Brightfield microscopy, 40× oil immersion. Bone marrow smear:
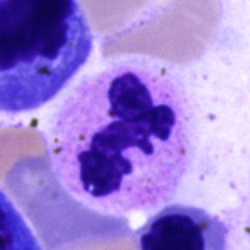
Showing a segmented neutrophil.